Bone marrow aspirate smear — 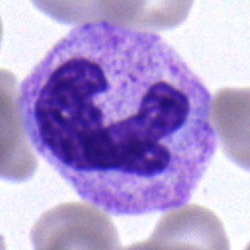

Showing a segmented neutrophil.